Bone marrow smear; cropped around one cell.
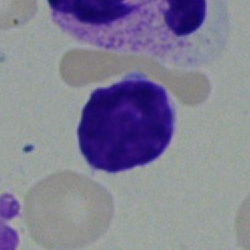
Q: What type of cell is this?
A: A lymphocyte.